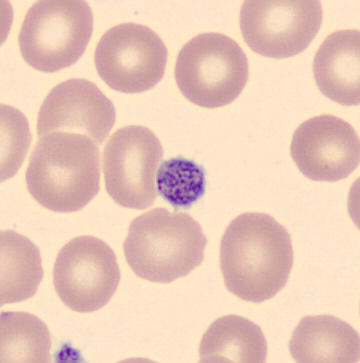
Peripheral blood film.
Cell type — thrombocyte.